Bone marrow aspirate smear: 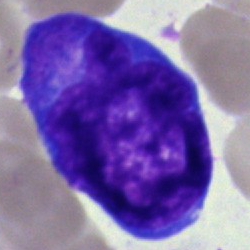Specimen: bone marrow aspirate smear.
Classification: progranulocyte.
Lineage: myeloid.